May-Grünwald-Giemsa/Pappenheim stain. Single-cell crop. Bone marrow aspirate smear — 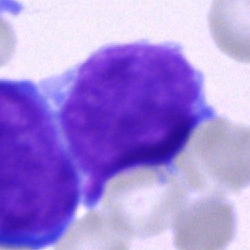A blast cell.